Bone marrow aspirate smear — 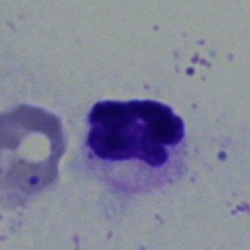
Morphological class: segmented neutrophil.